Bone marrow aspirate smear:
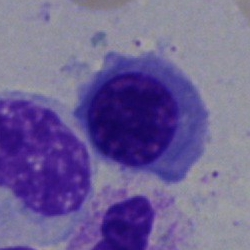

Cell type = nucleated red cell.